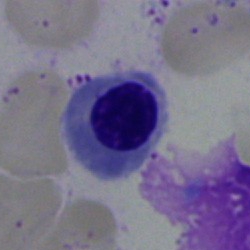Showing an erythroblast.